Bone marrow aspirate smear. 40× oil immersion. MGG-stained: 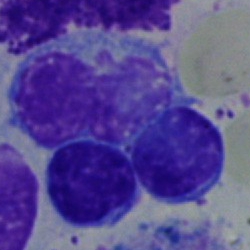
Morphology consistent with a lymphocyte.